Bone marrow smear
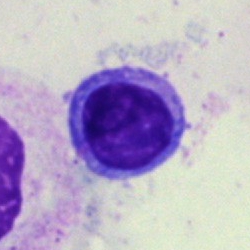 The cell shown is a lymphocyte.